Bone marrow smear · brightfield, 40× oil-immersion objective — 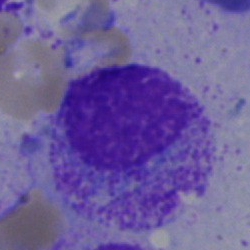Cell type — myelocyte.